Bone marrow aspirate smear: 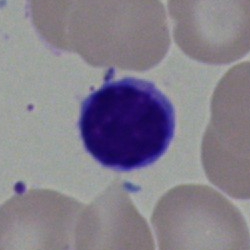
The classification is lymphocyte.